Bone marrow aspirate smear · MGG-stained · 250×250: 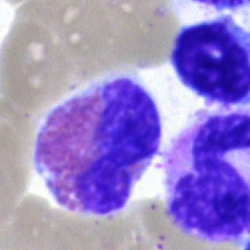

{"cell_type": "eosinophilic granulocyte", "lineage": "myeloid"}